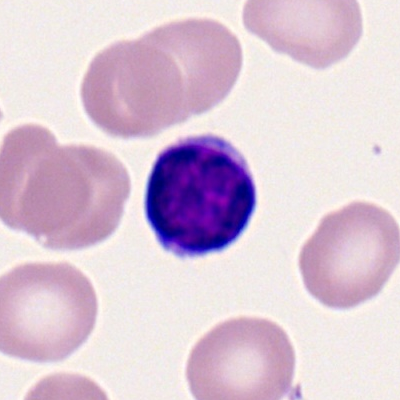

Cell: typical lymphocyte.